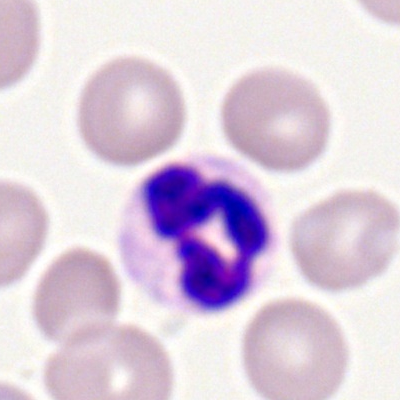
The cell shown is a polymorphonuclear neutrophil.